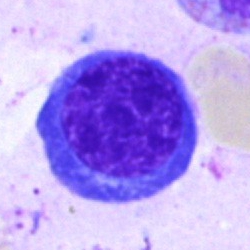 Q: Which cell type is shown here?
A: Erythroblast.